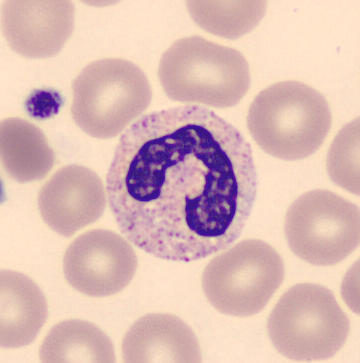 Specimen: peripheral blood film.
Morphological class: band-form neutrophil.
Lineage: myeloid.